Cropped around one cell. Bone marrow aspirate smear. MGG-stained — 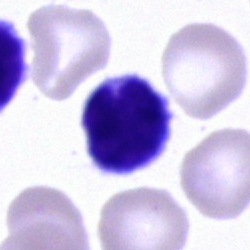 Cell at the center identified as a lymphocyte.